Bone marrow smear:
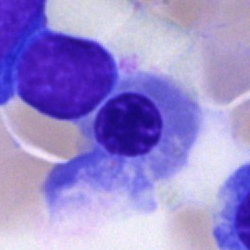

Cell at the center identified as an erythroblast.